Bone marrow smear. Pappenheim-stained:
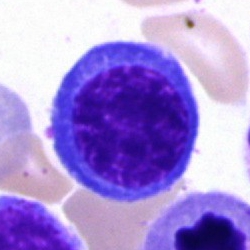This is a nucleated red blood cell.